Bone marrow smear — 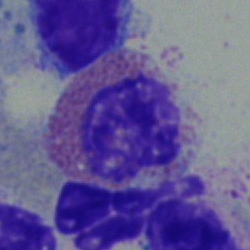
Q: What type of cell is this?
A: Eosinophil.